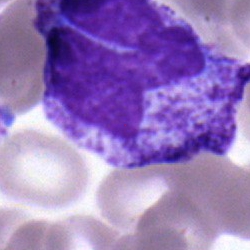Specimen: bone marrow aspirate smear.
Classification: stab cell.
Lineage: myeloid.